Bone marrow smear: 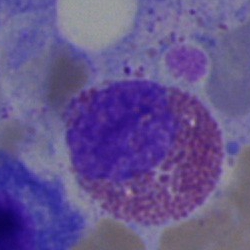 Cell type = eosinophil.